Bone marrow smear — 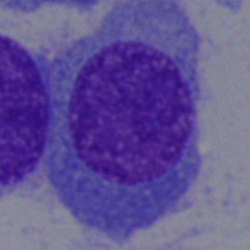
Showing a plasma cell.